Bone marrow smear; 250 by 250 pixels: 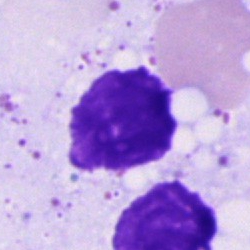Specimen: bone marrow smear.
Classification: artifact.